Brightfield, 40× oil-immersion objective · bone marrow aspirate smear — 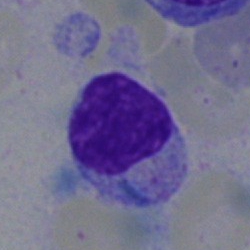Morphology consistent with a lymphocyte.